Bone marrow aspirate smear. 250×250:
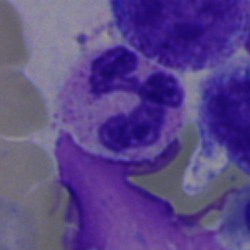Morphology — neutrophil (segmented).